Bone marrow smear: 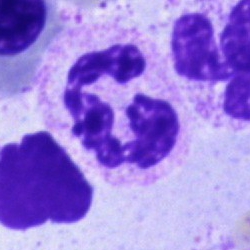Cell at the center identified as a segmented neutrophil.